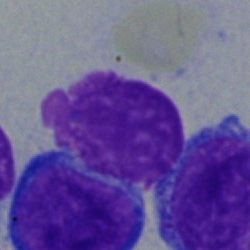

This is a blast cell.